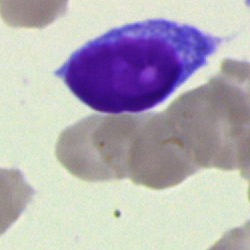
Morphology — lymphocyte.